Bone marrow aspirate smear; 250 by 250 pixels:
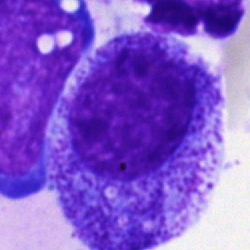

Cell = progranulocyte.